Bone marrow aspirate smear · May-Grünwald-Giemsa stain
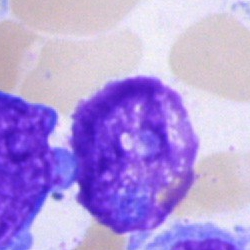 Specimen: bone marrow aspirate smear.
Cell: artefact.